Bone marrow smear. MGG-stained. 40× objective, oil immersion:
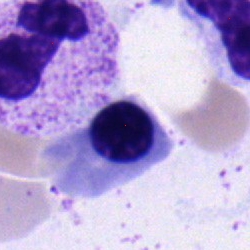 Classification — nucleated red blood cell.